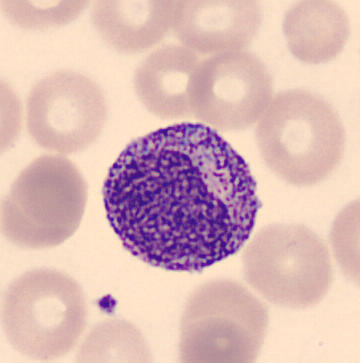Promyelocyte. Acquisition: Peripheral blood film; cell of interest centered in the field.